Bone marrow aspirate smear. Image size 250×250.
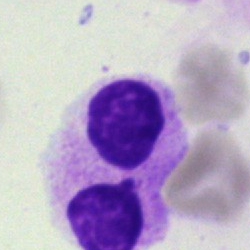
An artefact.